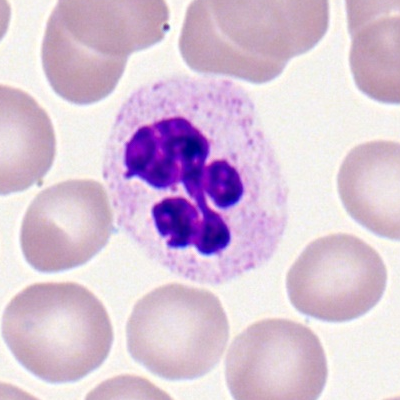

Peripheral blood film, cell at the center — neutrophil (segmented).